250×250; bone marrow smear; May-Grünwald-Giemsa stain:
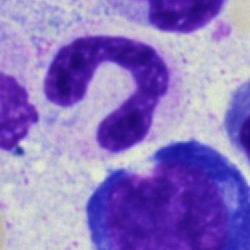

Impression → neutrophil (band).